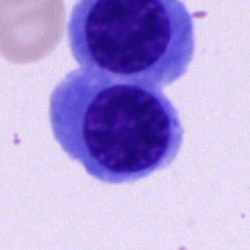

Morphology — nucleated red cell.